Bone marrow aspirate smear — 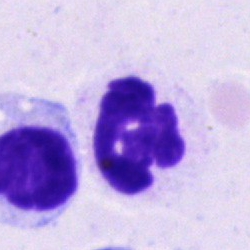 Cell at the center identified as a segmented neutrophil.